Bone marrow smear:
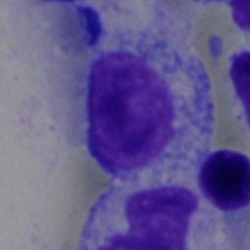
An unidentifiable cell.